Bone marrow smear
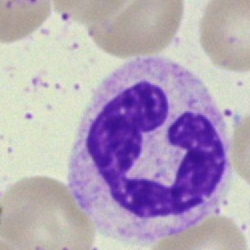
Segmented neutrophil.